Bone marrow smear: 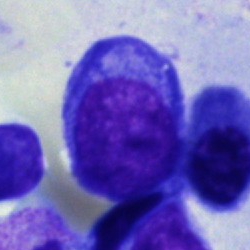

Specimen: bone marrow aspirate smear.
Classification: blast cell.